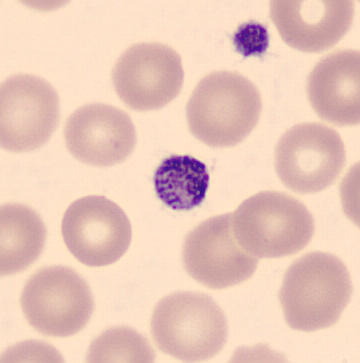
Q: What is shown here?
A: A thrombocyte.

Acquisition: Automated cell imaging (CellaVision DM96) · peripheral blood film · 360×363 px.